Bone marrow aspirate smear · 250 by 250 pixels · brightfield, 40× oil-immersion objective:
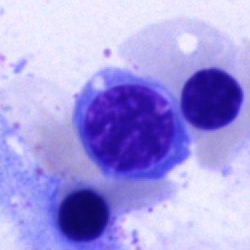

A normoblast.